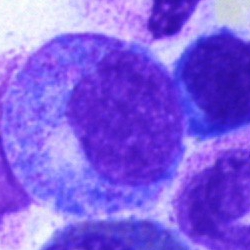

Impression → promyelocyte.